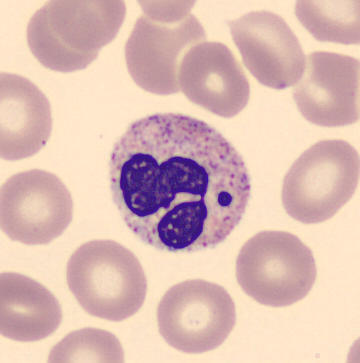
Preparation: Peripheral blood smear. Classification — polymorphonuclear neutrophil.